Bone marrow aspirate smear:
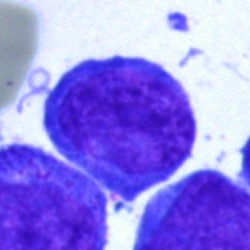
Cell type: blast.